250×250 · bone marrow smear: 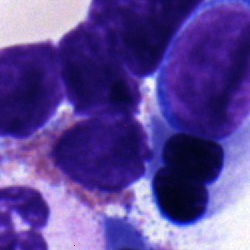 Specimen: bone marrow aspirate smear.
Cell: eosinophilic granulocyte.